40× objective, oil immersion · bone marrow smear
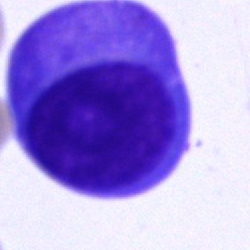
Cell type: plasma cell.